Peripheral blood smear.
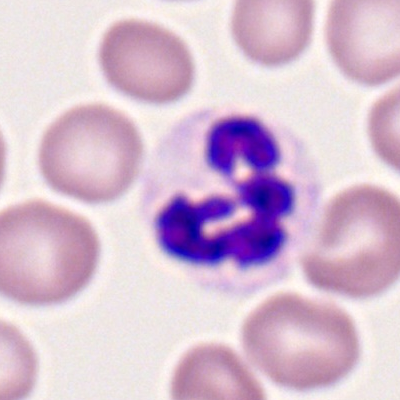

Cell at the center identified as a neutrophil (segmented).